Bone marrow aspirate smear.
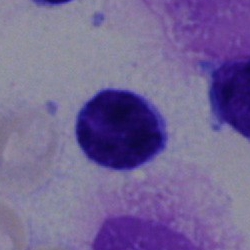 Morphology consistent with a lymphocyte.